250×250 px; brightfield microscopy, 40× oil immersion; bone marrow aspirate smear: 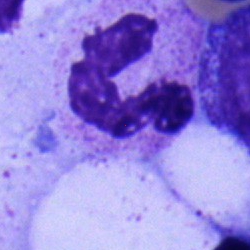
Classification — polymorphonuclear neutrophil.